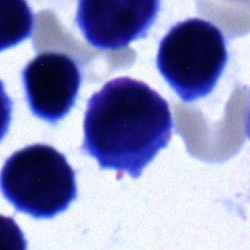
Cell — lymphocyte.